Bone marrow aspirate smear:
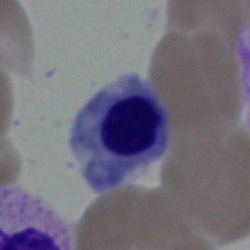 Q: What is the morphological classification of this cell?
A: It is a normoblast.